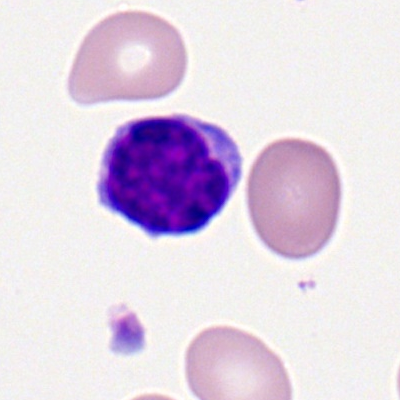
Q: Which cell type is shown here?
A: It is a lymphocyte.